Bone marrow aspirate smear.
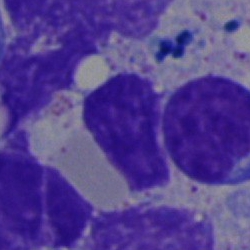

Impression → lymphocyte.